40× oil immersion · bone marrow smear · 250 by 250 pixels:
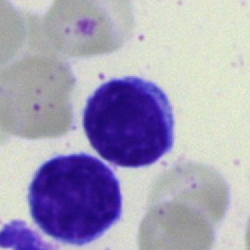 Lymphocyte.